Bone marrow aspirate smear.
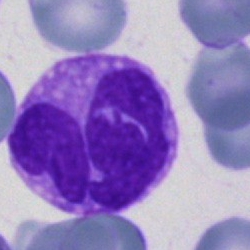 {"cell_type": "neutrophil (segmented)"}